Bone marrow aspirate smear: 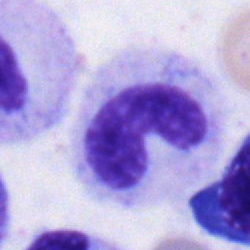

Showing a stab cell.